Bone marrow aspirate smear
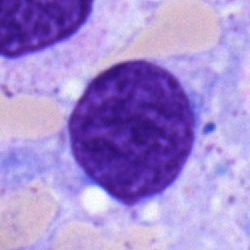Q: What is shown here?
A: Lymphocyte.